Bone marrow aspirate smear: 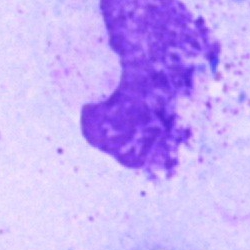

Q: What is shown here?
A: It is an artifact.